250 by 250 pixels · bone marrow smear:
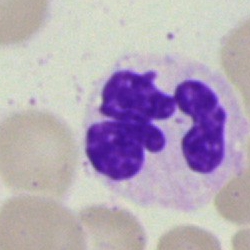Q: What cell is this?
A: Polymorphonuclear neutrophil.